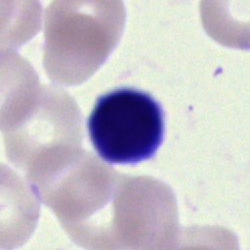Cell: lymphocyte.